Image size 250×250 · bone marrow aspirate smear · brightfield, 40× oil-immersion objective: 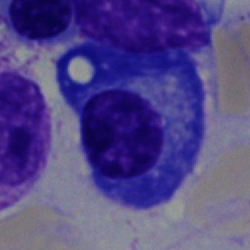 Specimen: bone marrow aspirate smear.
Morphological class: plasmacyte.